Field centered on one cell. Romanowsky-stained. Peripheral blood film — 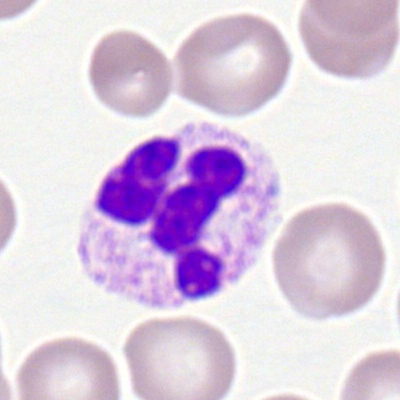Showing a neutrophil (segmented).